Bone marrow aspirate smear. Image size 250×250:
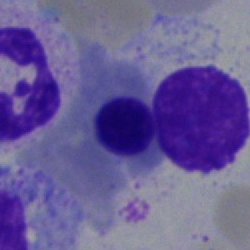
Showing an erythroblast.